Bone marrow aspirate smear:
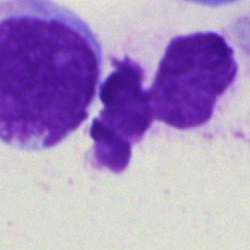 This is an artifact.